CellaVision DM96. Peripheral blood film
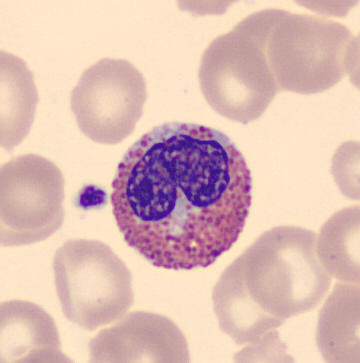 {"cell_type": "eosinophilic granulocyte"}